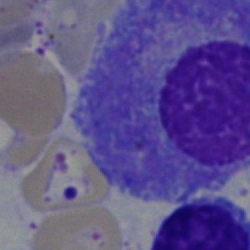
Plasmacyte.